Brightfield, 40× oil-immersion objective · bone marrow smear.
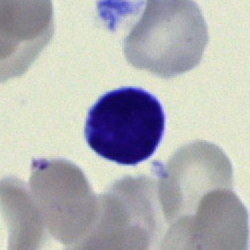
{"cell_type": "lymphocyte"}